Bone marrow aspirate smear: 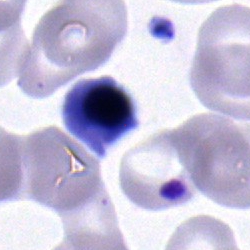Morphological class — nucleated red cell.